Bone marrow aspirate smear
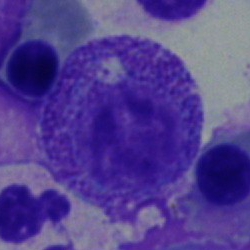
Cell = myelocyte.